Bone marrow aspirate smear · single-cell crop — 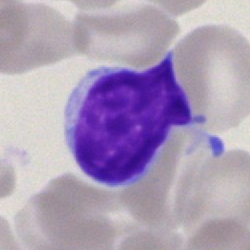

Morphology consistent with a lymphocyte.